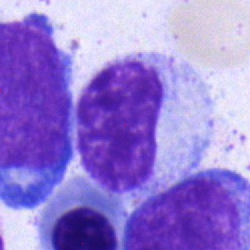The classification is metamyelocyte.